Bone marrow aspirate smear; 40× objective, oil immersion; single-cell crop
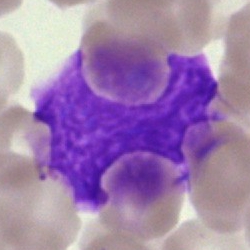
{"cell_type": "artifact"}